Bone marrow smear:
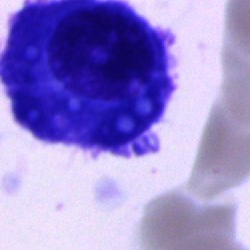

Specimen: bone marrow aspirate smear.
Classification: plasma cell.
Lineage: lymphoid.